Bone marrow smear: 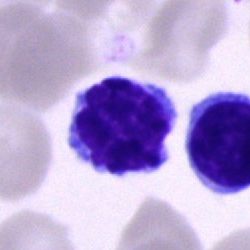Morphology → lymphocyte.